Bone marrow smear
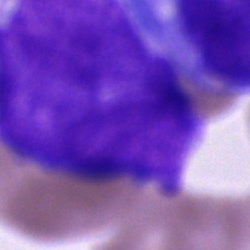This is a blast.